Bone marrow smear: 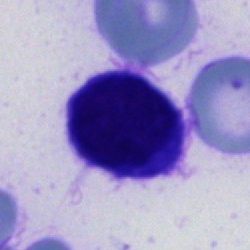

Morphology → unidentifiable cell.